Bone marrow smear · 250 by 250 pixels.
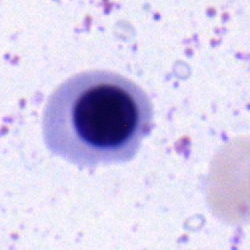

Specimen: bone marrow aspirate smear.
Cell type: nucleated red cell.